40× oil immersion; 250 by 250 pixels; bone marrow aspirate smear:
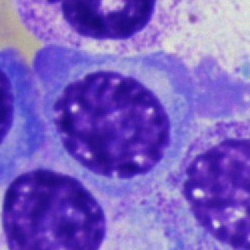 Q: Which cell type is shown here?
A: This is a plasmacyte.